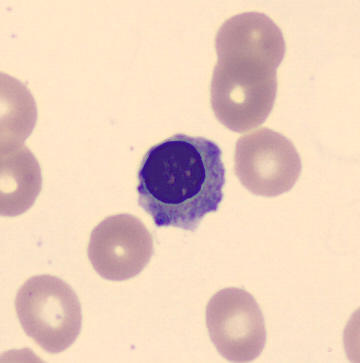This is an erythroblast.

Peripheral blood smear.